Peripheral blood film — 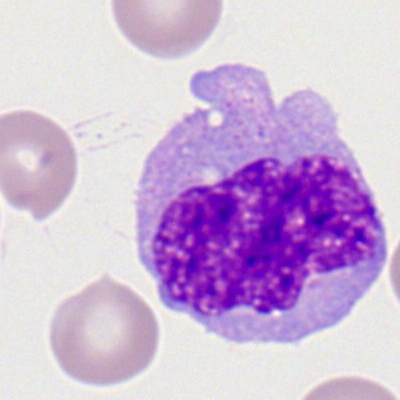Morphology — monocyte.